Field centered on one cell; 250 by 250 pixels; bone marrow smear — 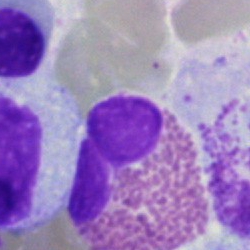

Showing an eosinophil.